Brightfield, 40× oil-immersion objective; bone marrow aspirate smear: 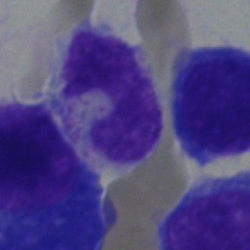

Classification — band-form neutrophil.